May-Grünwald-Giemsa/Pappenheim stain. Bone marrow aspirate smear.
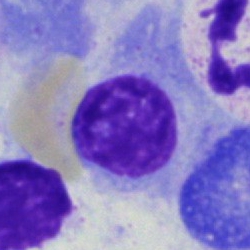Cell type — plasmacyte.